Bone marrow aspirate smear: 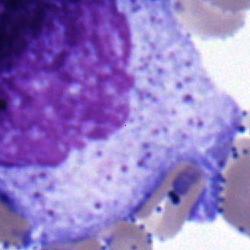

Classification — myelocyte.